Bone marrow aspirate smear · 40× objective, oil immersion
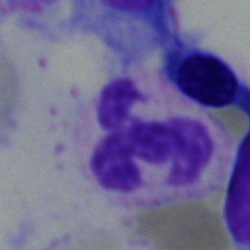 Cell: polymorphonuclear neutrophil.